Image size 250×250; bone marrow aspirate smear; May-Grünwald-Giemsa/Pappenheim stain:
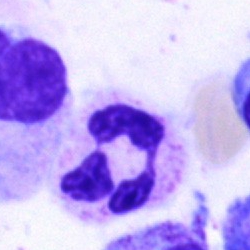 This is a neutrophil (segmented).